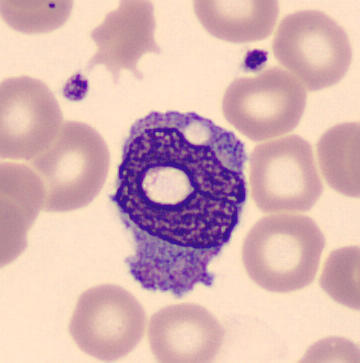

Cell — monocyte.